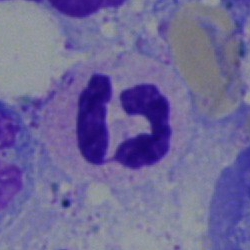 Q: Identify the cell.
A: A neutrophil (segmented).